Bone marrow aspirate smear: 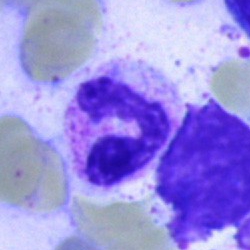

Classification: neutrophil (segmented).